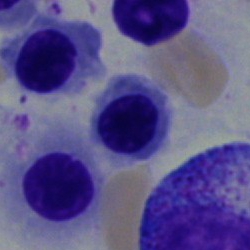Specimen: bone marrow smear.
Cell: erythroblast.